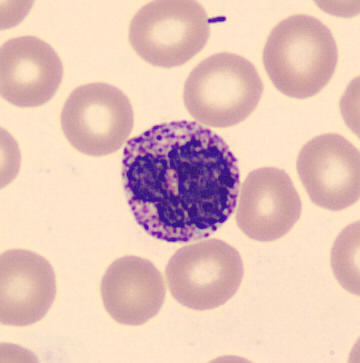
Acquisition: Peripheral blood film.
Q: What cell is this?
A: Basophilic granulocyte.